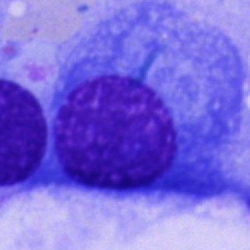

Q: What type of cell is this?
A: Plasmacyte.